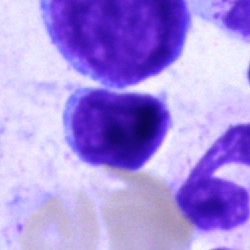 Q: Identify the cell.
A: Lymphocyte.